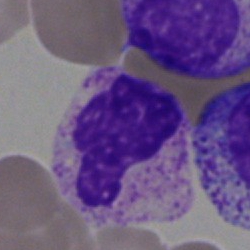

Specimen: bone marrow smear.
Classification: metamyelocyte.
Lineage: myeloid.